Bone marrow smear: 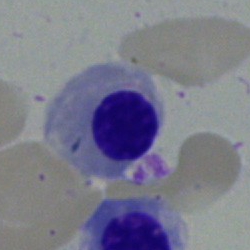A normoblast.